Peripheral blood smear:
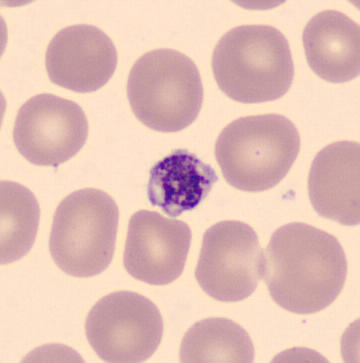

Classification = thrombocyte.